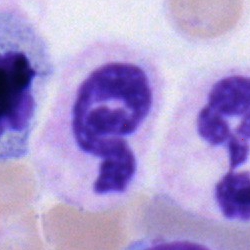Bone marrow smear showing a polymorphonuclear neutrophil.